Image size 250×250 · bone marrow smear.
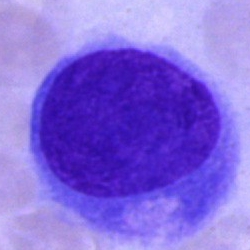 Q: Identify the cell.
A: This is a blast.